Bone marrow aspirate smear.
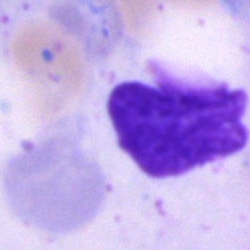 Cell type — artifact.